Bone marrow aspirate smear; cell of interest centered in the field: 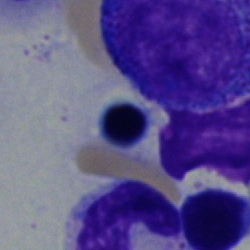Showing a nucleated red cell.